Image size 250×250 · bone marrow aspirate smear:
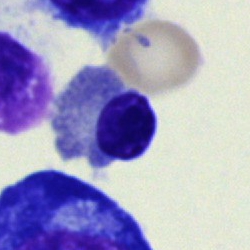
Impression — normoblast.